Peripheral blood film — 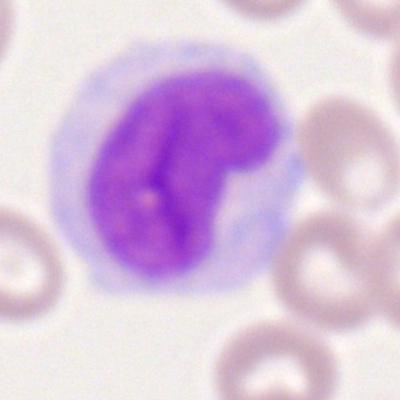

Specimen: peripheral blood film.
Cell type: monocyte.
Lineage: myeloid.